Image size 250×250; bone marrow smear:
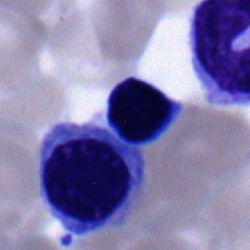Lymphocyte.